Bone marrow smear. 250×250
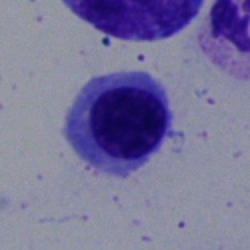This is a normoblast.